Bone marrow smear.
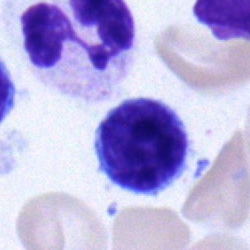 Q: What cell is this?
A: This is a lymphocyte.